Cell of interest centered in the field. Bone marrow aspirate smear. 40× objective, oil immersion: 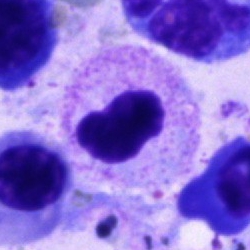Morphology consistent with a polymorphonuclear neutrophil.